250 by 250 pixels. Bone marrow smear. Field centered on one cell — 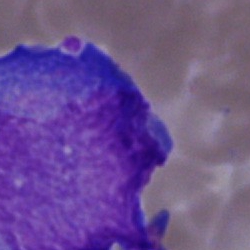Impression — artifact.